May-Grünwald-Giemsa/Pappenheim stain; bone marrow aspirate smear: 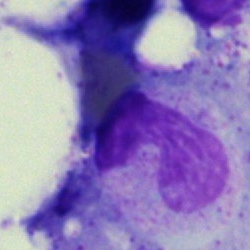

An artefact.